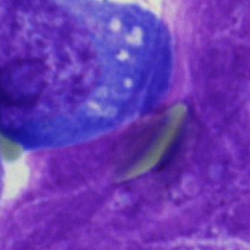 Bone marrow smear showing a plasma cell.